Bone marrow smear.
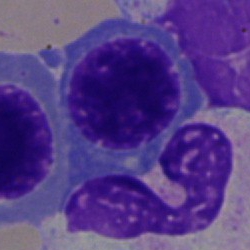Showing an erythroblast.